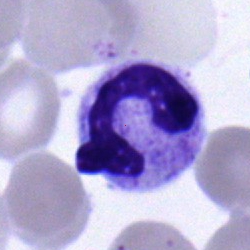 Q: Identify the cell.
A: It is a stab cell.